Pappenheim-stained. Bone marrow smear.
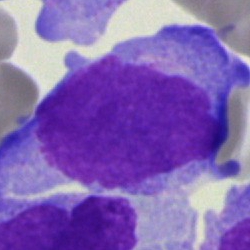 Q: What is the morphological classification of this cell?
A: Blast.